Bone marrow aspirate smear:
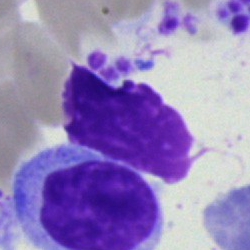
Morphological class — lymphocyte.